Bone marrow smear — 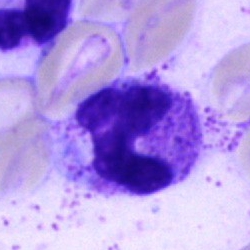

{"cell_type": "polymorphonuclear neutrophil"}